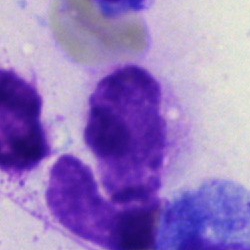
Artefact.